Peripheral blood smear.
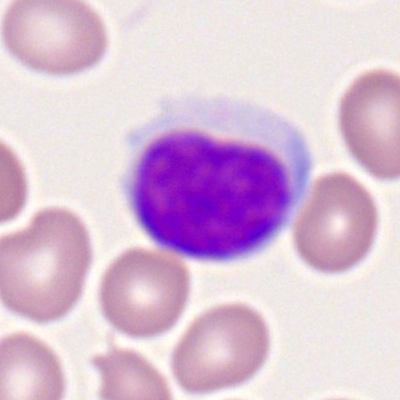 Morphology consistent with a typical lymphocyte.